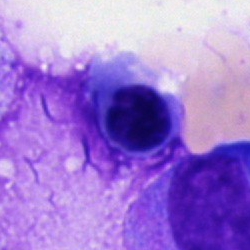 Normoblast.